Single-cell crop; brightfield, 40× oil-immersion objective; bone marrow aspirate smear: 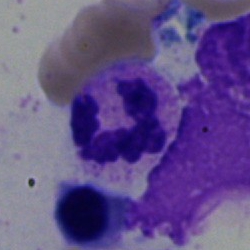Cell — neutrophil (segmented).